Bone marrow smear:
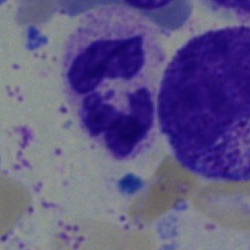The morphological class is polymorphonuclear neutrophil.